Bone marrow aspirate smear:
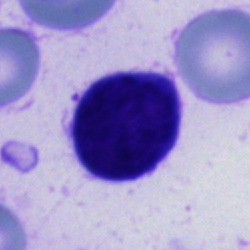 Impression — unidentifiable cell.